Bone marrow smear; brightfield microscopy, 40× oil immersion: 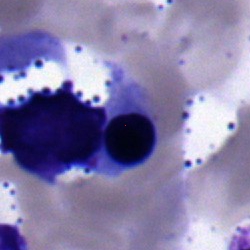

This is a nucleated red cell.